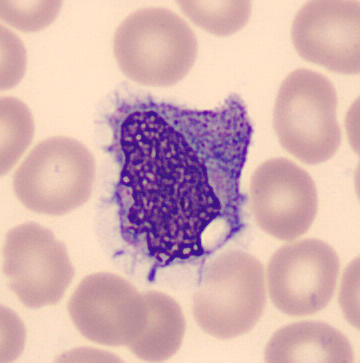Q: What type of cell is this?
A: Monocyte.